Bone marrow aspirate smear; 250×250 px; MGG-stained — 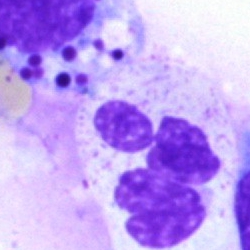

Morphological class: polymorphonuclear neutrophil.